Bone marrow smear:
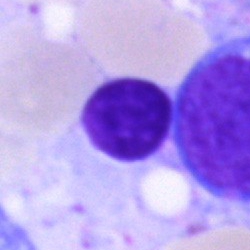Morphology consistent with a lymphocyte.